Bone marrow aspirate smear. Brightfield microscopy, 40× oil immersion — 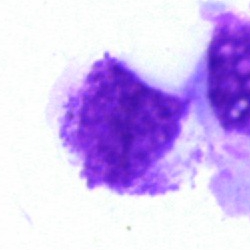 Specimen: bone marrow aspirate smear.
Cell: artifact.